Field centered on one cell; peripheral blood smear: 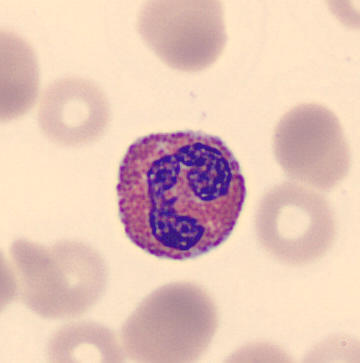Identified as an eosinophilic granulocyte.